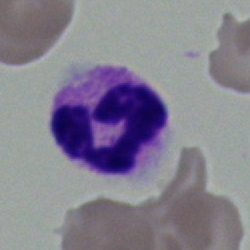 Cell = neutrophil (segmented).